Bone marrow aspirate smear
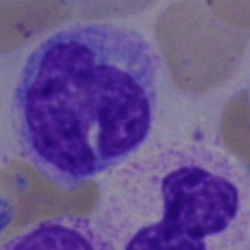Cell: monocyte.